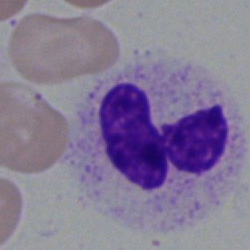 Bone marrow aspirate smear, cell at the center — neutrophil (segmented).